Bone marrow smear
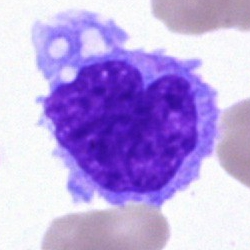

{"cell_type": "monocyte", "lineage": "myeloid"}